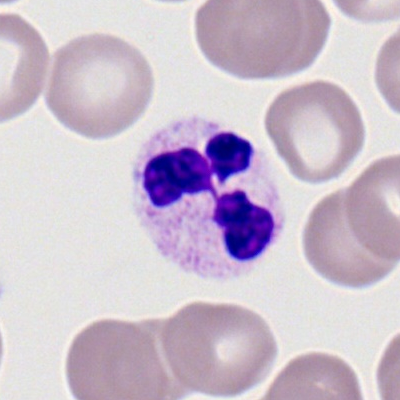Showing a segmented neutrophil.